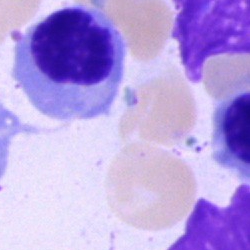Cell: normoblast.